Bone marrow smear; 40× oil immersion; 250×250 px
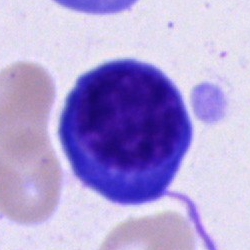

Morphological class: plasmacyte.